Bone marrow aspirate smear; 40× objective, oil immersion
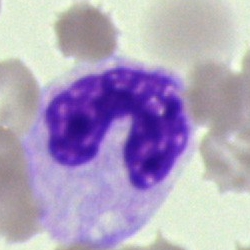

This is a stab cell.